Bone marrow aspirate smear:
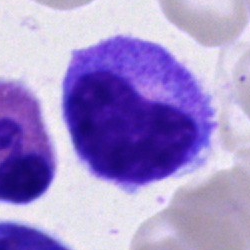

Specimen: bone marrow smear.
Cell: progranulocyte.
Lineage: myeloid.